Bone marrow aspirate smear: 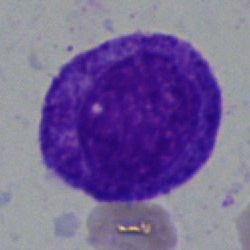Morphological class: promyelocyte.